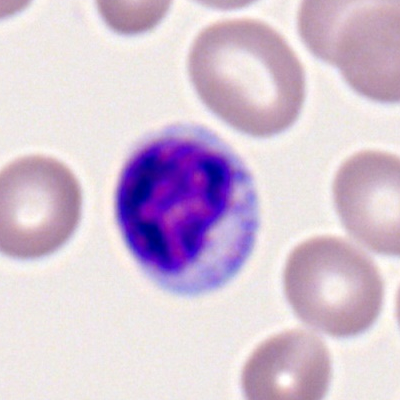
The cell is typical lymphocyte.